Brightfield microscopy, 40× oil immersion; bone marrow smear.
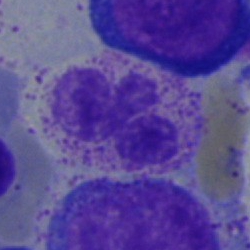The cell shown is a polymorphonuclear neutrophil.